MGG-stained; peripheral blood film; CellaVision DM96 digital cell image.
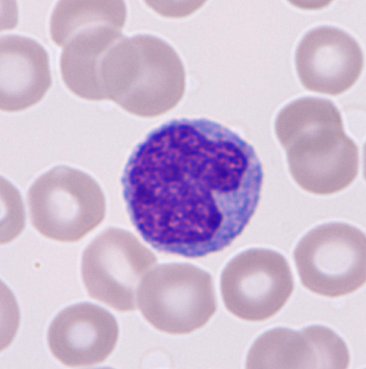 Impression — monocyte.